40× objective, oil immersion; bone marrow aspirate smear; May-Grünwald-Giemsa/Pappenheim stain
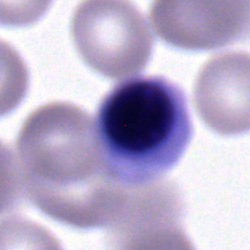
This is an erythroblast.